Bone marrow smear · 40× oil immersion
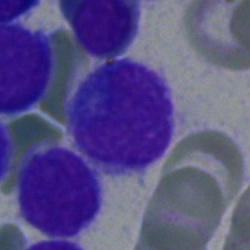

Q: What is the morphological classification of this cell?
A: Lymphocyte.